Bone marrow smear. Cell of interest centered in the field:
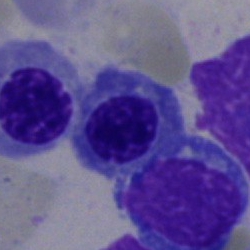 {"cell_type": "nucleated red blood cell", "lineage": "erythroid"}